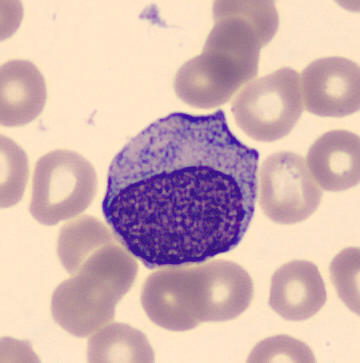
Identified as a progranulocyte.